Bone marrow aspirate smear: 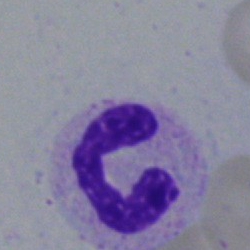 This is a polymorphonuclear neutrophil.